Bone marrow aspirate smear:
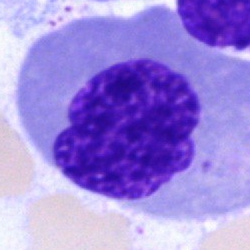
Cell type — nucleated red blood cell.